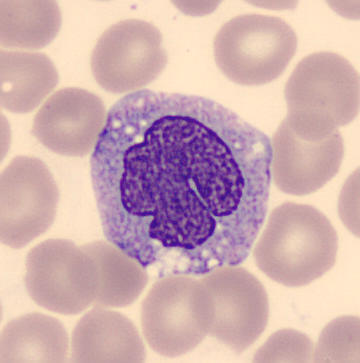 Monocyte.